250×250. 40× oil immersion. Bone marrow smear: 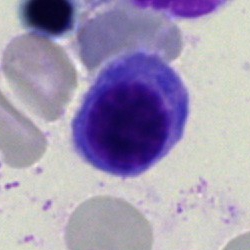 Cell — nucleated red blood cell.